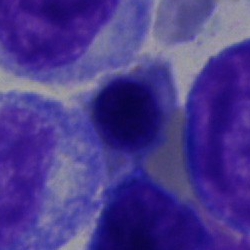
Specimen: bone marrow aspirate smear.
Classification: nucleated red blood cell.
Lineage: erythroid.